250×250 px · bone marrow smear · Pappenheim-stained:
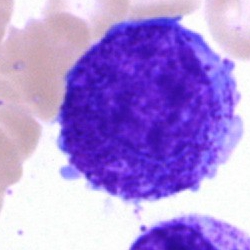Cell — promyelocyte.